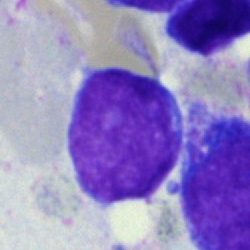 Specimen: bone marrow aspirate smear.
Cell: blast.